Bone marrow aspirate smear: 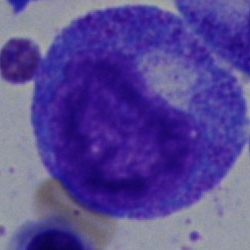 Specimen: bone marrow smear.
Classification: progranulocyte.
Lineage: myeloid.